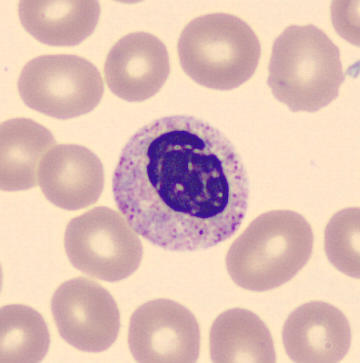
Cell type — metamyelocyte.